Bone marrow smear · brightfield microscopy, 40× oil immersion · field centered on one cell — 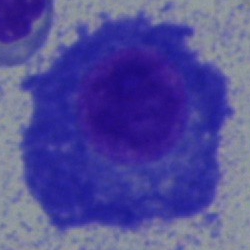 Classification = plasma cell.